250×250 px. MGG-stained. Bone marrow smear:
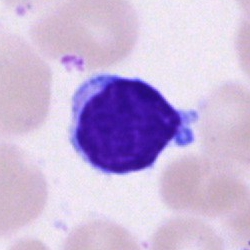Cell: lymphocyte.